Single-cell crop; May-Grünwald-Giemsa/Pappenheim stain; bone marrow aspirate smear:
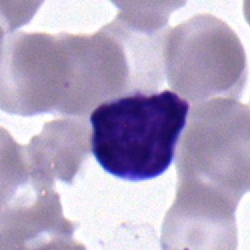

Cell = lymphocyte.